Peripheral blood smear. Field centered on one cell
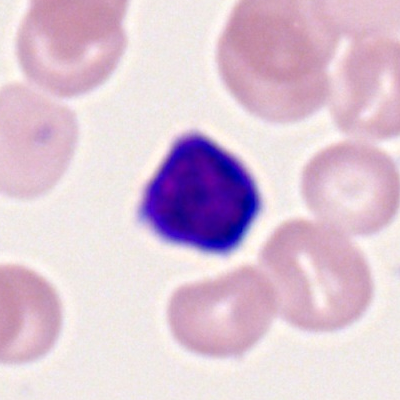 Lymphocyte.